Bone marrow aspirate smear: 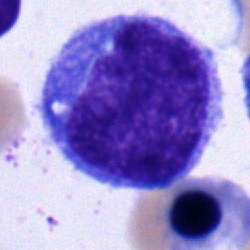A monocyte.